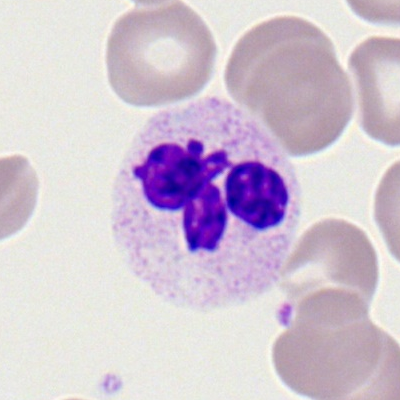Cell: neutrophil (segmented).